Image size 360×363 · peripheral blood film
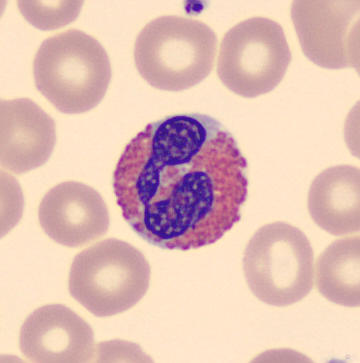 Specimen: peripheral blood smear.
Classification: eosinophil.
Lineage: myeloid.